Bone marrow aspirate smear.
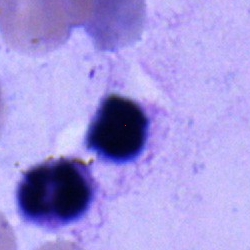

{"cell_type": "lymphocyte"}